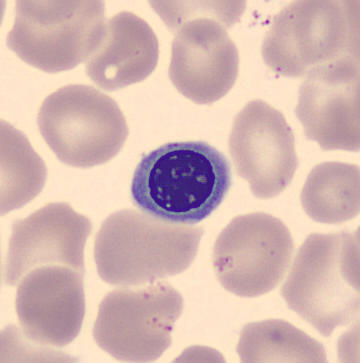

Cropped around one cell. Peripheral blood smear. {"cell_type": "erythroblast", "lineage": "erythroid"}